Romanowsky stain. Peripheral blood smear: 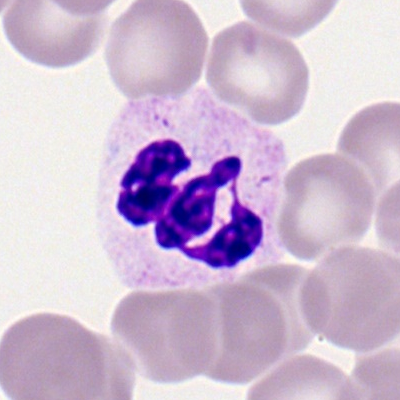
Morphological class = segmented neutrophil.